Bone marrow smear:
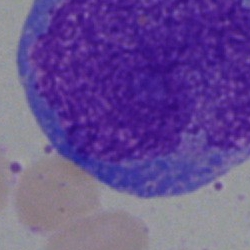
Morphology consistent with a promyelocyte.